Bone marrow aspirate smear — 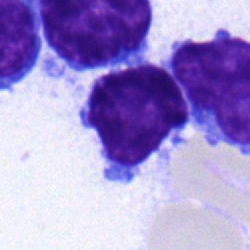 This is a lymphocyte.